Bone marrow aspirate smear.
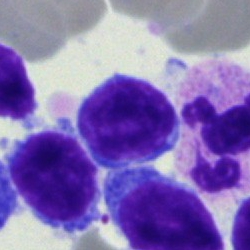
Cell — lymphocyte.